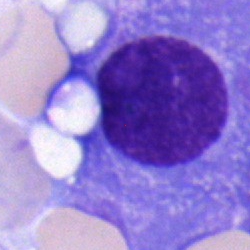 Classification: plasma cell.